Bone marrow aspirate smear. Cropped around one cell — 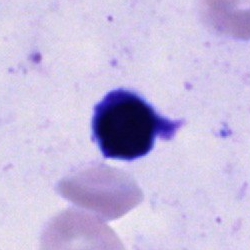The classification is unidentifiable cell.